Field centered on one cell. Bone marrow aspirate smear:
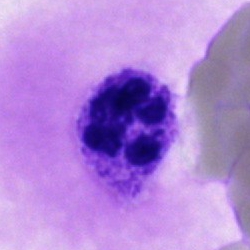Cell = segmented neutrophil.